Cropped around one cell; bone marrow aspirate smear; image size 250×250.
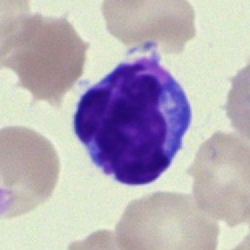This is a lymphocyte.